Bone marrow smear: 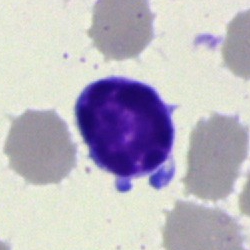{"cell_type": "lymphocyte", "lineage": "lymphoid"}